Bone marrow smear
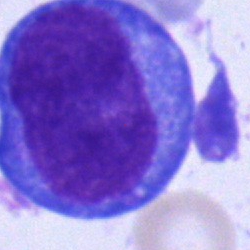

Impression → plasma cell.